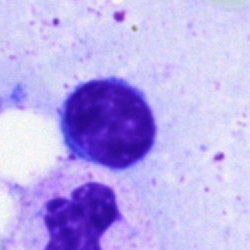
Q: What is the morphological classification of this cell?
A: It is a lymphocyte.